Bone marrow smear: 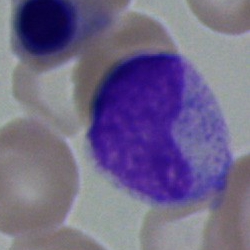 Morphology — metamyelocyte.